Bone marrow aspirate smear · single-cell crop — 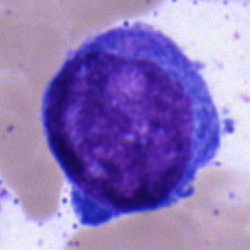

Q: What cell is this?
A: Blast.